Bone marrow smear
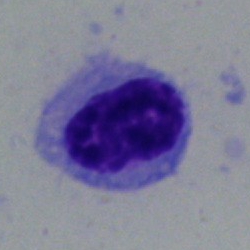

Classification = hairy cell.